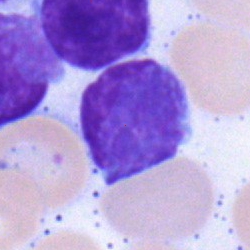 The classification is lymphocyte.